Bone marrow aspirate smear · MGG-stained · brightfield, 40× oil-immersion objective.
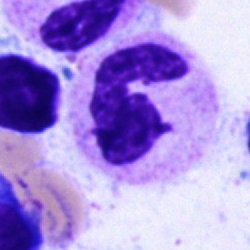

Specimen: bone marrow aspirate smear.
Morphological class: segmented neutrophil.
Lineage: myeloid.